Bone marrow aspirate smear; May-Grünwald-Giemsa stain
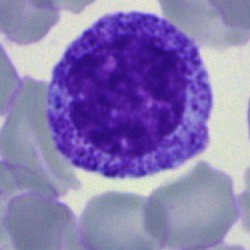Showing a myelocyte.